Bone marrow aspirate smear:
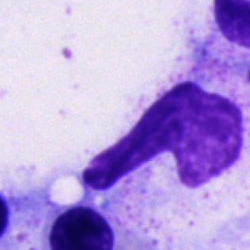The cell is artefact.